MGG-stained; bone marrow aspirate smear: 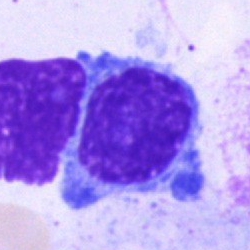
Q: What is the morphological classification of this cell?
A: A lymphocyte.